Bone marrow aspirate smear; 40× oil immersion: 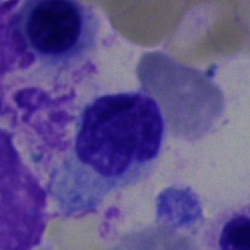{"cell_type": "lymphocyte"}